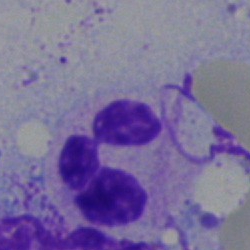 Cell type = neutrophil (segmented).